Brightfield, 40× oil-immersion objective; bone marrow aspirate smear
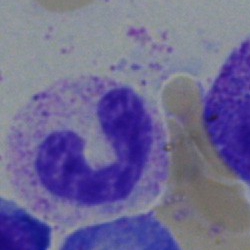 This is a stab cell.